MGG-stained. Bone marrow aspirate smear: 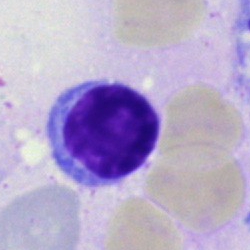
Cell — lymphocyte.